Bone marrow smear; field centered on one cell: 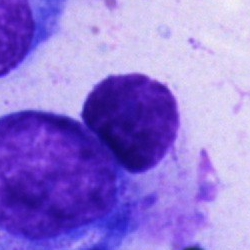

{"cell_type": "unidentifiable cell"}